Bone marrow aspirate smear: 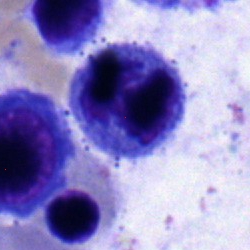 The morphological class is normoblast.